Pappenheim-stained. Bone marrow aspirate smear.
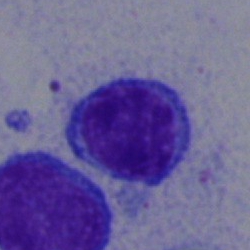
Q: Which cell type is shown here?
A: A lymphocyte.